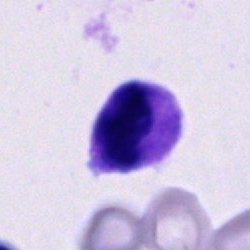 Specimen: bone marrow smear.
Cell: artefact.